Romanowsky stain; peripheral blood film
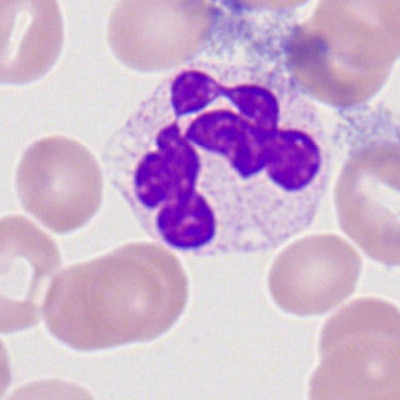 Q: What type of cell is this?
A: This is a neutrophil (segmented).